Bone marrow aspirate smear.
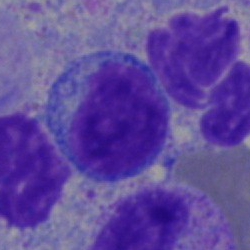{"cell_type": "lymphocyte"}